Bone marrow aspirate smear:
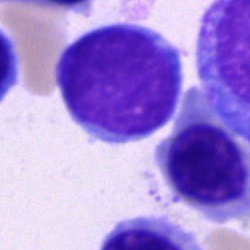 Showing a blast cell.